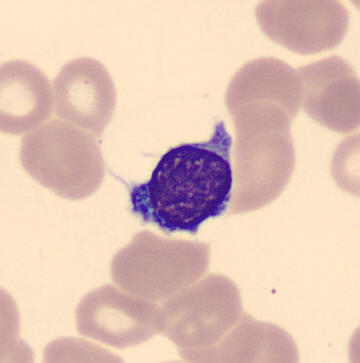
Identified as a lymphocyte.